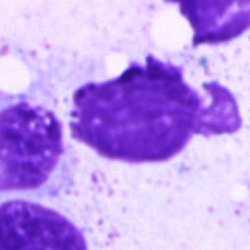

Morphology consistent with an artefact.